Bone marrow smear
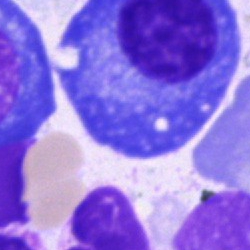
Specimen: bone marrow smear.
Classification: plasma cell.
Lineage: lymphoid.